Bone marrow aspirate smear:
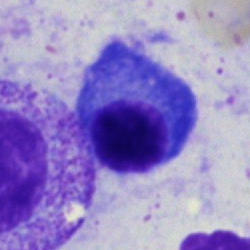 The cell shown is a plasmacyte.